Bone marrow smear — 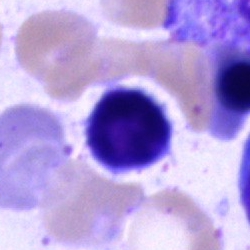

Morphological class — lymphocyte.